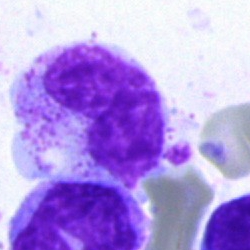

The cell shown is a band-form neutrophil.